Field centered on one cell · bone marrow smear:
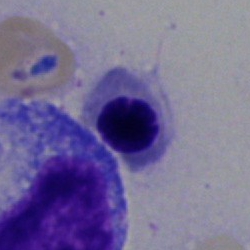

Classification = nucleated red cell.